250 by 250 pixels. Bone marrow smear.
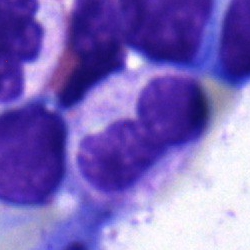

Cell: band-form neutrophil.